Bone marrow smear — 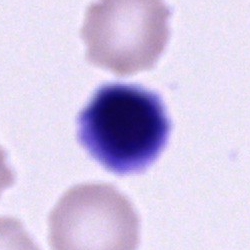
Impression → unidentifiable cell.